Bone marrow smear — 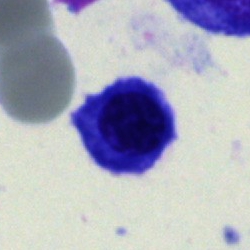 Morphology → plasma cell.